Bone marrow aspirate smear.
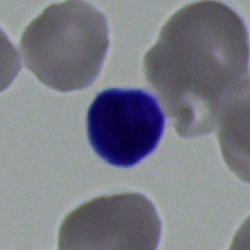

Morphological class: lymphocyte.